May-Grünwald-Giemsa/Pappenheim stain; bone marrow aspirate smear.
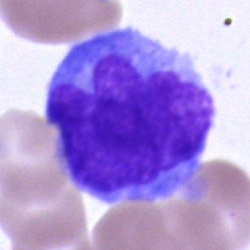Classification = monocyte.